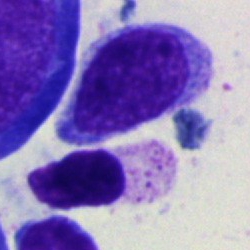

Single-cell crop from a bone marrow smear: lymphocyte.